Bone marrow aspirate smear — 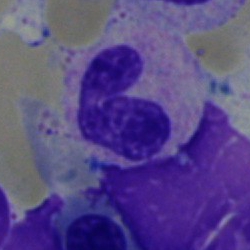
Cell at the center identified as a band neutrophil.